Brightfield, 40× oil-immersion objective · bone marrow smear
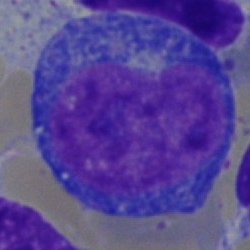
Morphology → promyelocyte.